Bone marrow smear:
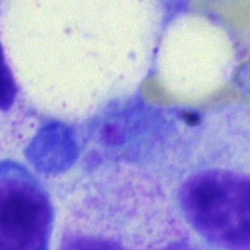
Q: What is shown here?
A: Artifact.